Peripheral blood film; M8 digital microscope (Precipoint), 100× oil immersion:
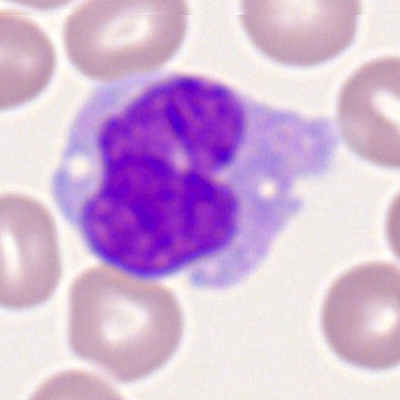Monocyte.